Bone marrow aspirate smear.
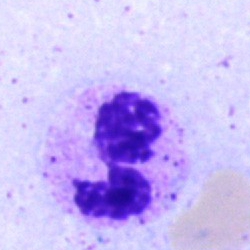
Cell type = segmented neutrophil.